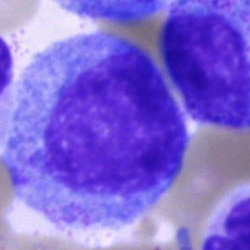
Q: Which cell type is shown here?
A: It is a progranulocyte.